Bone marrow smear — 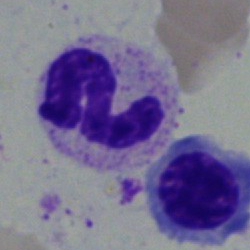Morphology consistent with a neutrophil (segmented).